Bone marrow aspirate smear.
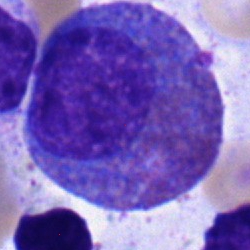 Specimen: bone marrow smear.
Cell type: eosinophilic granulocyte.
Lineage: myeloid.